Bone marrow aspirate smear
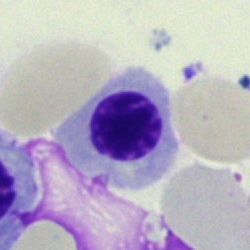

Q: What type of cell is this?
A: A normoblast.